Bone marrow smear
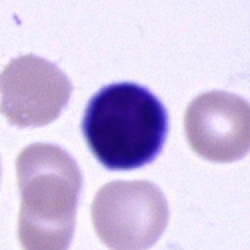
Impression → lymphocyte.